Peripheral blood smear:
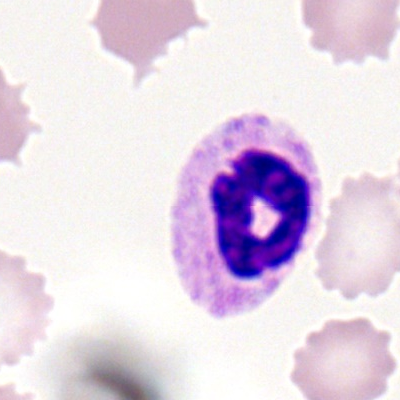
Morphology consistent with a polymorphonuclear neutrophil.